Bone marrow aspirate smear: 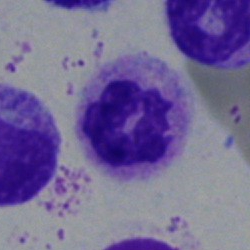Cell at the center identified as a segmented neutrophil.